40× objective, oil immersion. Bone marrow aspirate smear. Pappenheim-stained:
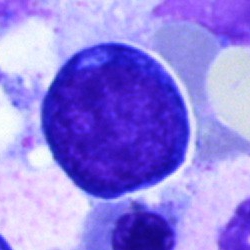Specimen: bone marrow smear.
Cell: proerythroblast.